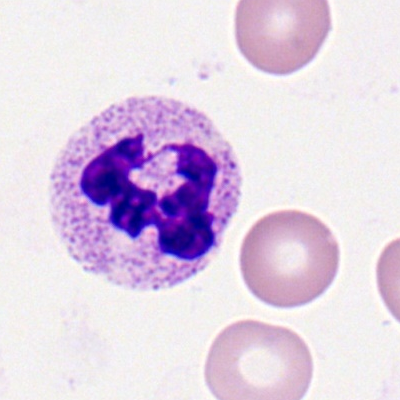Impression → neutrophil (segmented).